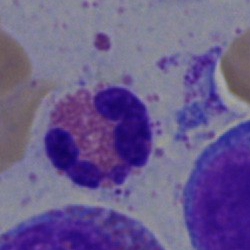This is an eosinophil.